Bone marrow smear:
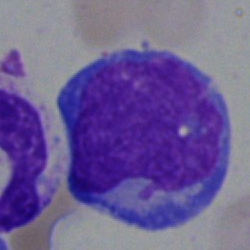Impression — blast.